Bone marrow smear. 250 by 250 pixels: 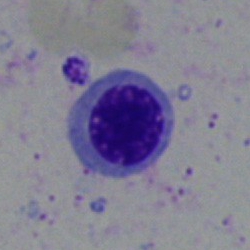 The cell is erythroblast.